Bone marrow smear; image size 250×250; Pappenheim-stained: 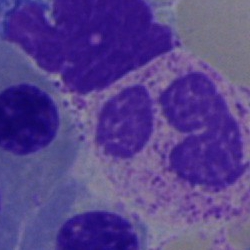 This is a polymorphonuclear neutrophil.